Romanowsky-stained; peripheral blood film.
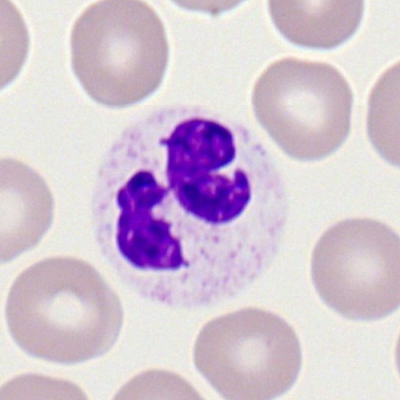

The cell is segmented neutrophil.